Bone marrow aspirate smear:
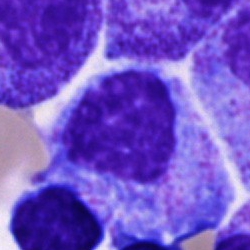
The classification is promyelocyte.